Bone marrow smear — 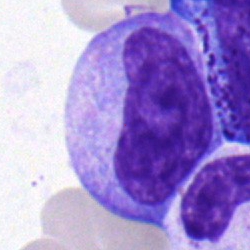 Classification = metamyelocyte.